Bone marrow smear.
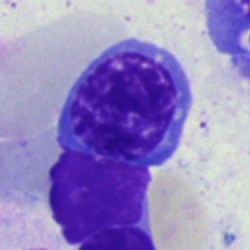Q: What is the morphological classification of this cell?
A: A normoblast.